Bone marrow aspirate smear.
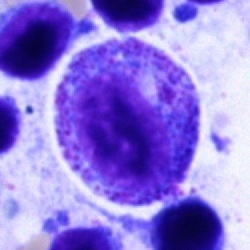 Impression → progranulocyte.